Image size 250×250; bone marrow smear; May-Grünwald-Giemsa/Pappenheim stain:
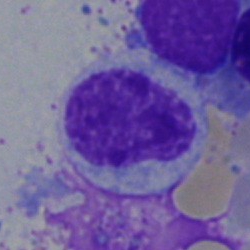Morphology — myelocyte.